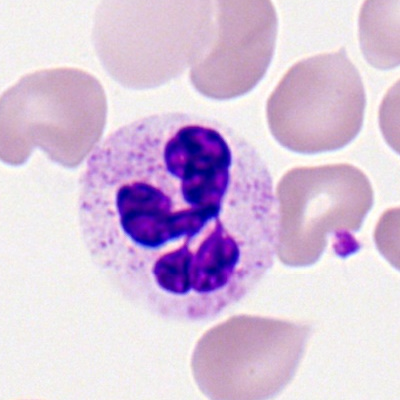
Q: What type of cell is this?
A: It is a polymorphonuclear neutrophil.